Bone marrow smear: 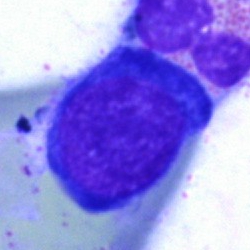 Impression → proerythroblast.